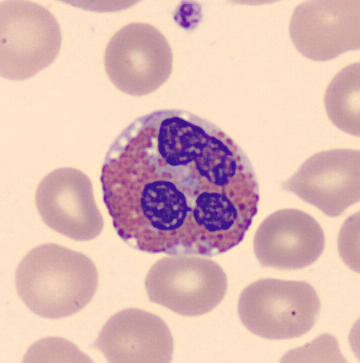

Peripheral blood smear · image size 360×363.

Eosinophil.